Bone marrow aspirate smear; Pappenheim-stained:
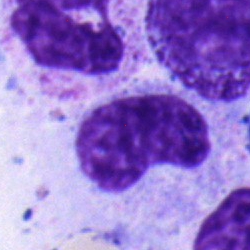
Morphology → metamyelocyte.